Pappenheim-stained. 250 by 250 pixels. Bone marrow aspirate smear.
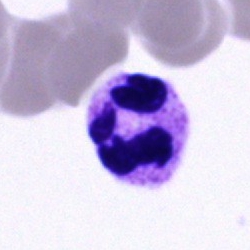 Cell type = polymorphonuclear neutrophil.